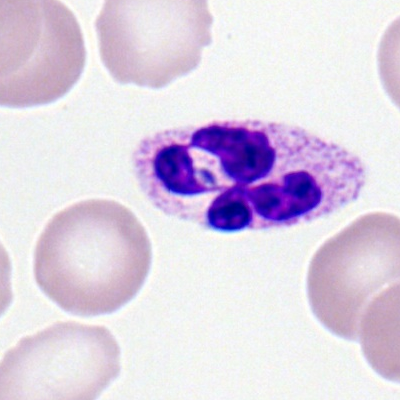 Morphological class — segmented neutrophil.